Single-cell crop; May-Grünwald-Giemsa stain; bone marrow aspirate smear:
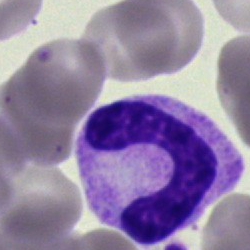

Q: What is the morphological classification of this cell?
A: This is a neutrophil (band).